Brightfield, 40× oil-immersion objective. Bone marrow smear
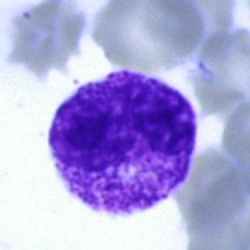

Morphology consistent with a metamyelocyte.